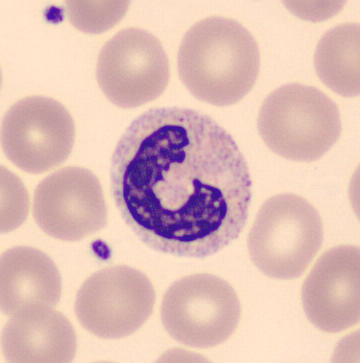

Morphology — stab cell.
Peripheral blood film.